Romanowsky-type stain. Peripheral blood smear. 400×400 px — 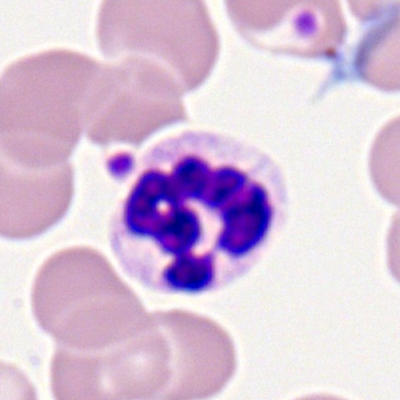 A segmented neutrophil.